May-Grünwald-Giemsa stain; bone marrow smear:
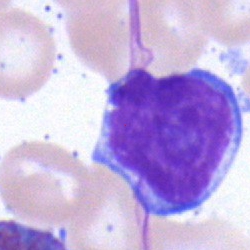 The cell shown is a lymphocyte.